Peripheral blood film; 400×400 px: 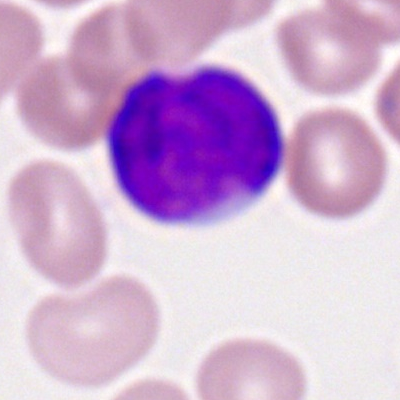

Classification — myeloid blast.